Bone marrow smear: 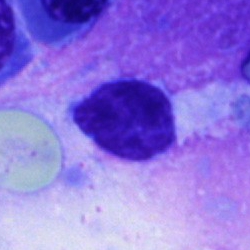 Cell — plasma cell.